Field centered on one cell · bone marrow aspirate smear: 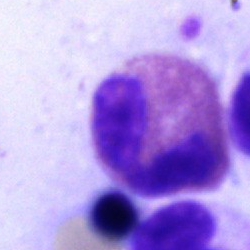
Eosinophil.